Bone marrow smear · 250×250
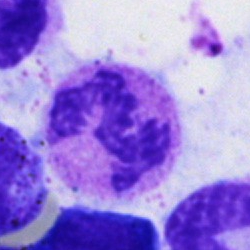The morphological class is neutrophil (segmented).